40× oil immersion; bone marrow smear.
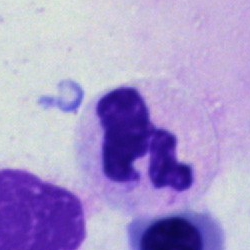A segmented neutrophil.